Bone marrow smear. Brightfield microscopy, 40× oil immersion. MGG-stained — 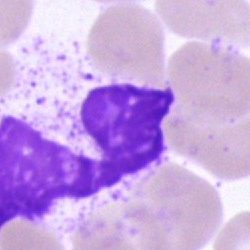

Morphological class = artefact.